Peripheral blood film:
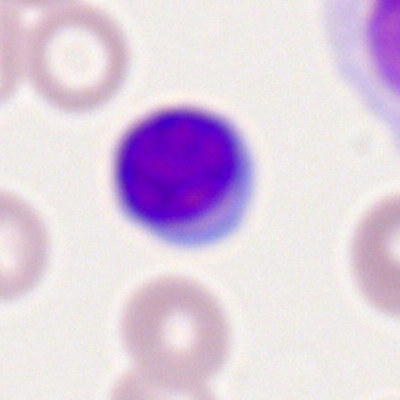

The classification is lymphocyte.